Bone marrow aspirate smear; 40× oil immersion: 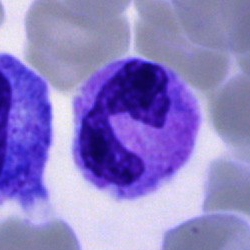Morphology consistent with a polymorphonuclear neutrophil.